Bone marrow smear:
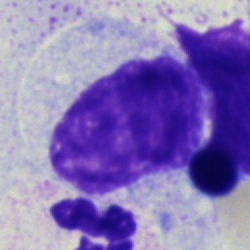

Q: What cell is this?
A: Myelocyte.